Peripheral blood smear: 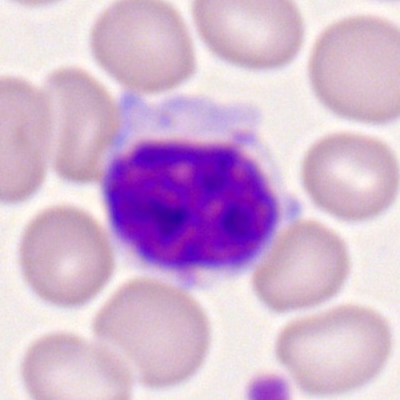

{"cell_type": "typical lymphocyte"}